Bone marrow smear.
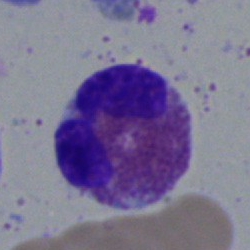 Impression → eosinophilic granulocyte.